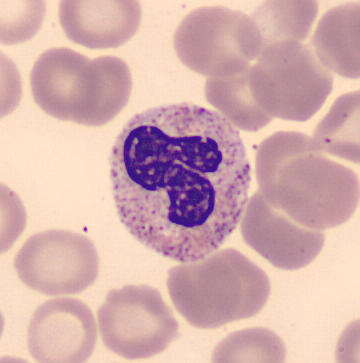
A neutrophil (band). Preparation: Peripheral blood smear.